Bone marrow aspirate smear
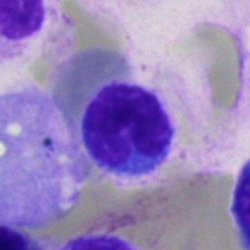 Morphological class: plasmacyte.